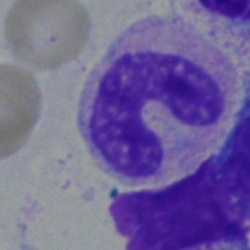Q: Identify the cell.
A: This is a band-form neutrophil.